Bone marrow aspirate smear — 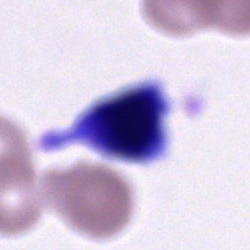
This is an unidentifiable cell.